Cropped around one cell. Bone marrow aspirate smear — 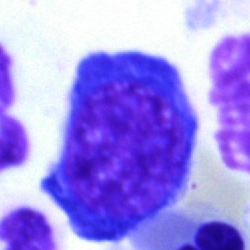
{"cell_type": "nucleated red cell", "lineage": "erythroid"}